Bone marrow aspirate smear; image size 250×250
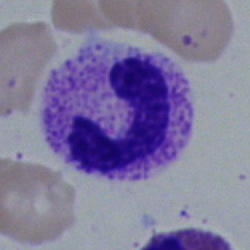
This is a band-form neutrophil.